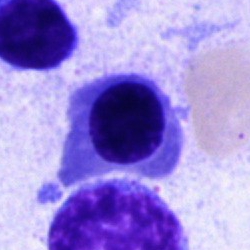

Classification = normoblast.